Bone marrow smear: 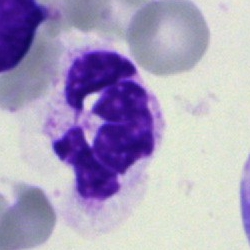The cell type is segmented neutrophil.